Single-cell crop · peripheral blood smear:
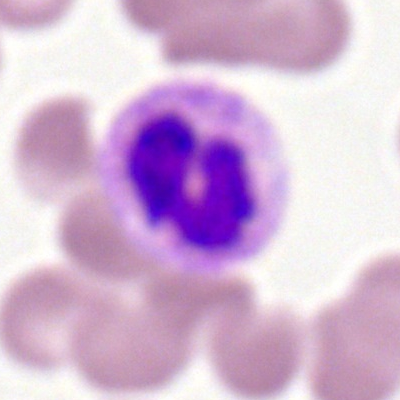

Morphology → segmented neutrophil.